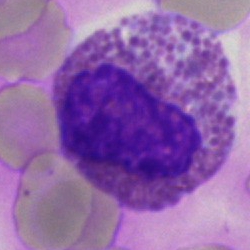

Specimen: bone marrow aspirate smear.
Cell: eosinophilic granulocyte.